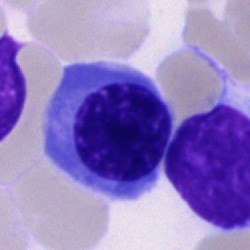

Q: What cell is this?
A: This is a normoblast.